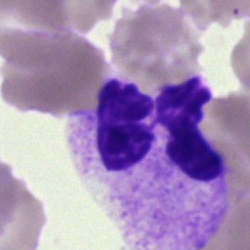 Bone marrow aspirate smear, cell at the center — segmented neutrophil.